Bone marrow aspirate smear · 40× oil immersion:
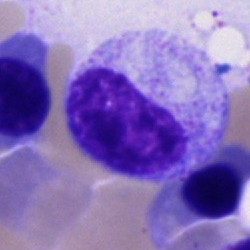 This is a myelocyte.